Bone marrow smear.
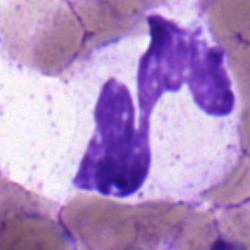 A segmented neutrophil.